Bone marrow aspirate smear
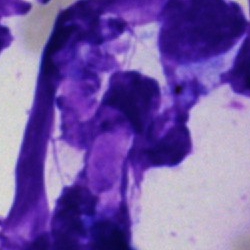

Cell = artefact.